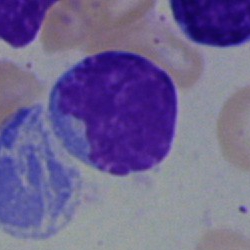
Cell — lymphocyte.